Peripheral blood smear.
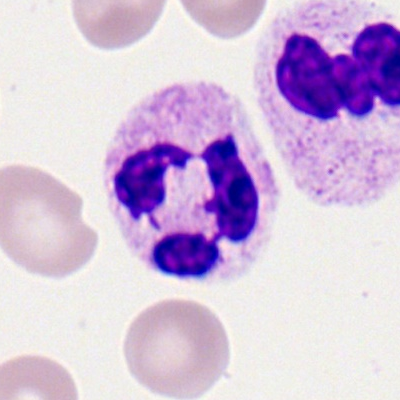This is a neutrophil (segmented).